Bone marrow smear; cropped around one cell; MGG-stained:
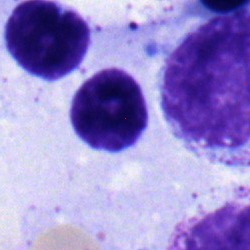
Specimen: bone marrow aspirate smear.
Cell: lymphocyte.
Lineage: lymphoid.